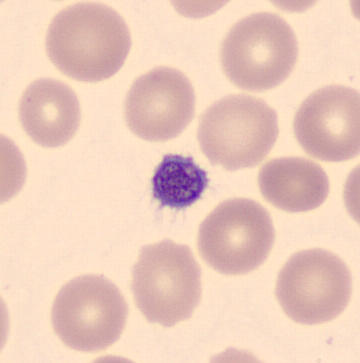Image: Peripheral blood smear.
The cell type is platelet.